250×250 px · bone marrow aspirate smear:
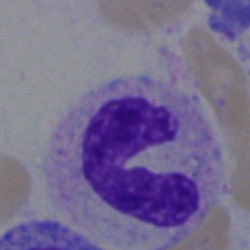
Cell: polymorphonuclear neutrophil.